Bone marrow smear; May-Grünwald-Giemsa stain: 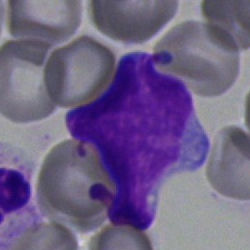

Lymphocyte.